Bone marrow smear · MGG-stained
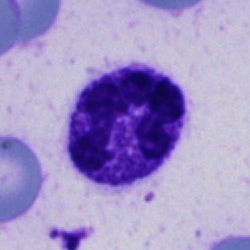Impression → neutrophil (segmented).